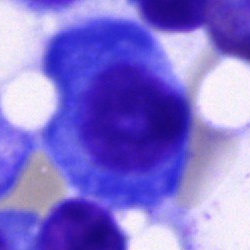
The cell shown is a plasmacyte.